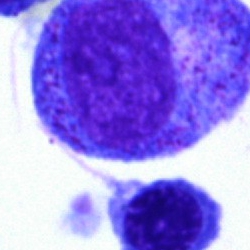Morphological class — promyelocyte.